Romanowsky-type stain · peripheral blood film — 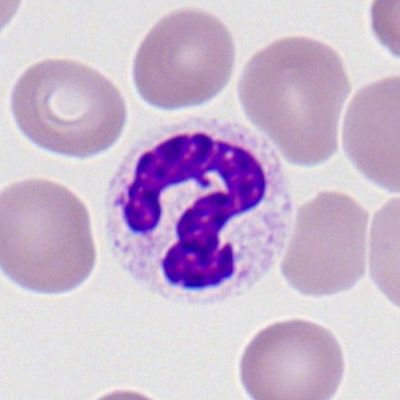
Q: What type of cell is this?
A: A polymorphonuclear neutrophil.